Bone marrow aspirate smear.
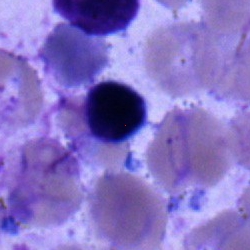 Lymphocyte.